Brightfield, 40× oil-immersion objective · bone marrow aspirate smear · cropped around one cell
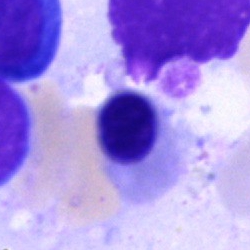

Specimen: bone marrow smear.
Classification: erythroblast.